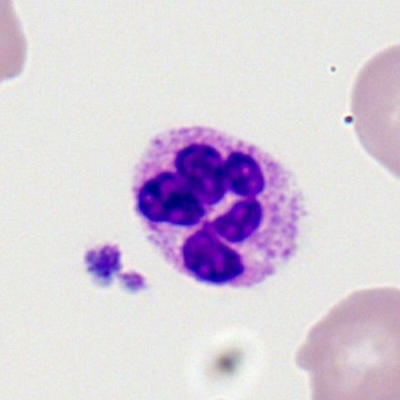

Single-cell crop from a peripheral blood smear: neutrophil (segmented).